Peripheral blood film.
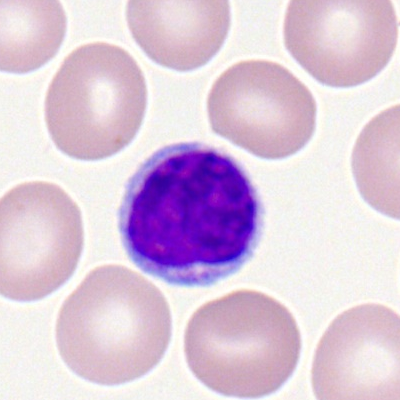
Typical lymphocyte.